Romanowsky-type stain · peripheral blood smear.
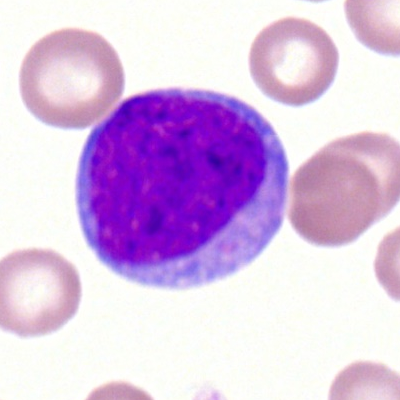Impression → myeloid blast.